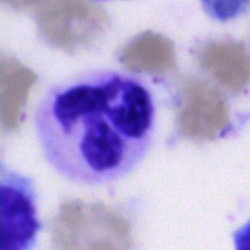Impression → neutrophil (segmented).